Bone marrow aspirate smear — 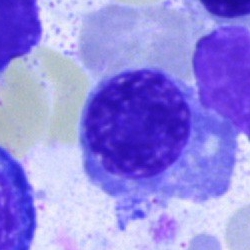
A normoblast.